Bone marrow smear
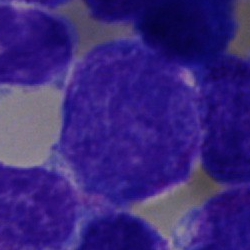{"cell_type": "blast cell"}